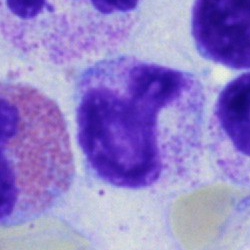 Impression — stab cell.